Bone marrow aspirate smear; brightfield microscopy, 40× oil immersion; 250×250 px: 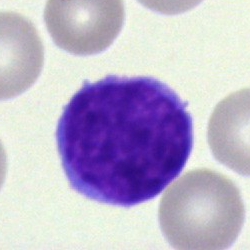Blast.